Bone marrow smear. Cell of interest centered in the field — 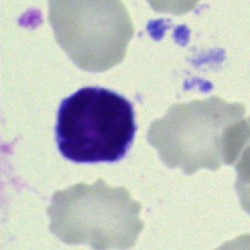Specimen: bone marrow smear.
Cell type: lymphocyte.